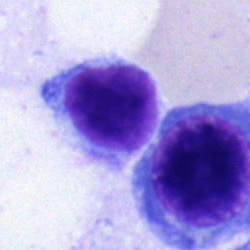
The cell type is lymphocyte.